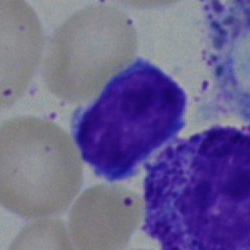Impression → lymphocyte.